Bone marrow aspirate smear — 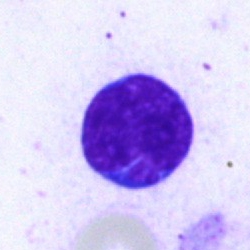The classification is lymphocyte.